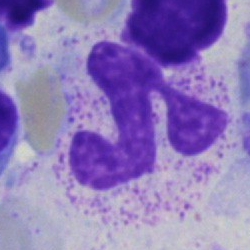Bone marrow smear showing a polymorphonuclear neutrophil.